Bone marrow aspirate smear:
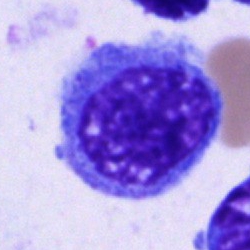 Morphological class = blast cell.